Bone marrow aspirate smear · May-Grünwald-Giemsa stain
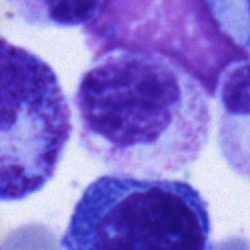

Cell at the center identified as a myelocyte.